Cropped around one cell · peripheral blood film · brightfield, 100× oil-immersion objective
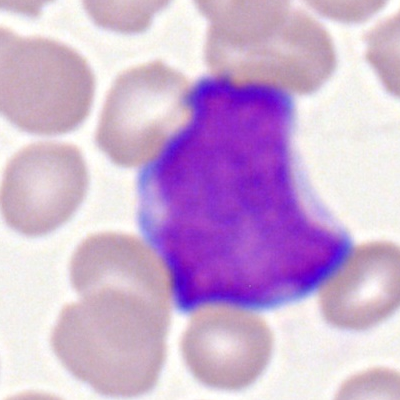
Cell type = myeloid blast.